Bone marrow smear:
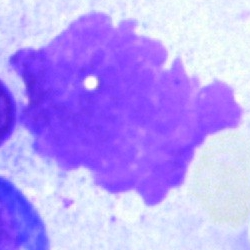This is an artifact.